40× oil immersion; MGG-stained; bone marrow aspirate smear:
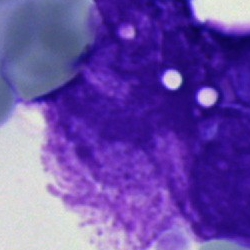

Morphology — artefact.